Bone marrow aspirate smear — 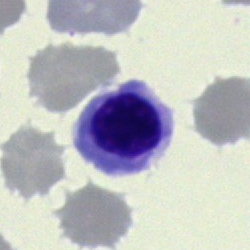

Cell — erythroblast.